Bone marrow aspirate smear.
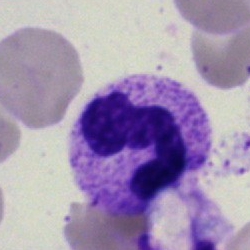

Q: Which cell type is shown here?
A: It is a neutrophil (segmented).